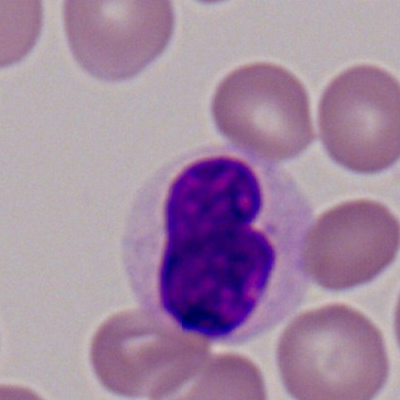
Q: Identify the cell.
A: Neutrophil (segmented).